Bone marrow smear — 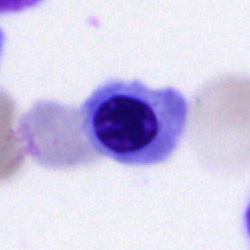Morphology → normoblast.